Bone marrow smear
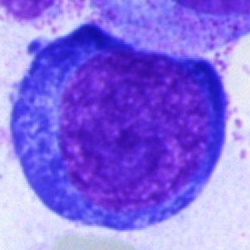 Morphological class: pronormoblast.